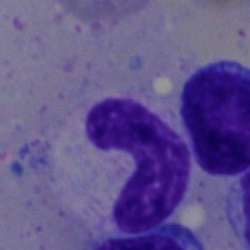 Specimen: bone marrow smear.
Classification: band-form neutrophil.